400×400. M8 digital microscope (Precipoint), 100× oil immersion. Peripheral blood smear
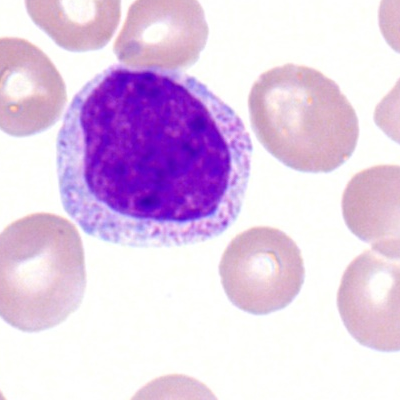
Morphological class — typical lymphocyte.